40× oil immersion · bone marrow aspirate smear
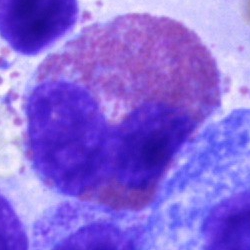
Eosinophil.